Bone marrow aspirate smear
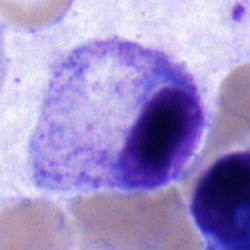
{"cell_type": "myelocyte", "lineage": "myeloid"}